Field centered on one cell · bone marrow aspirate smear: 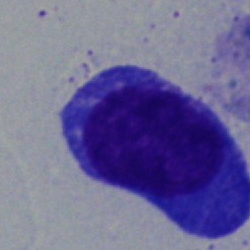Classification = plasmacyte.